Peripheral blood smear
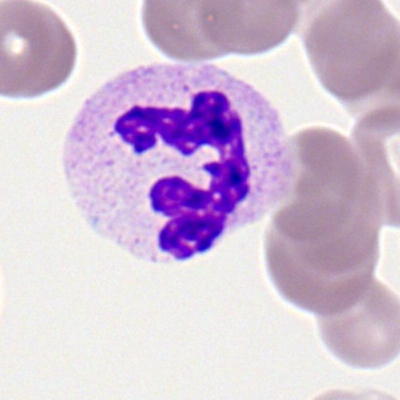
Specimen: peripheral blood smear.
Classification: polymorphonuclear neutrophil.
Lineage: myeloid.